Bone marrow aspirate smear. 250 by 250 pixels — 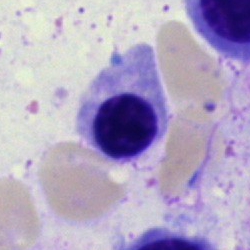

The morphological class is nucleated red cell.